Pappenheim-stained; bone marrow aspirate smear.
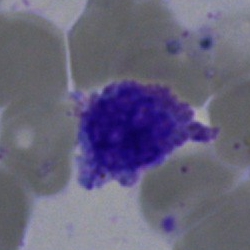Q: What is shown here?
A: It is an artifact.